Bone marrow smear — 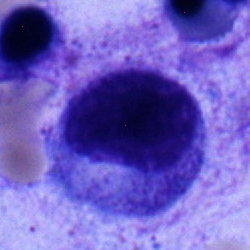Showing a progranulocyte.